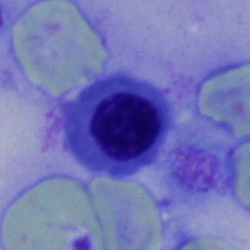An erythroblast.